250×250 px · bone marrow smear · MGG-stained — 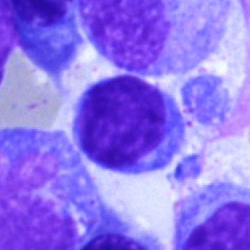
Cell — lymphocyte.